Bone marrow smear — 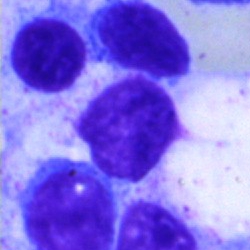
The cell shown is a lymphocyte.